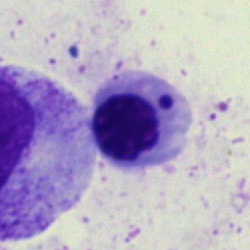

The classification is erythroblast.